Bone marrow aspirate smear: 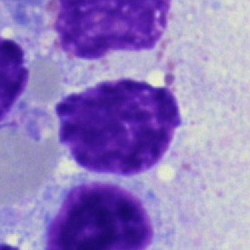

Cell type — artifact.